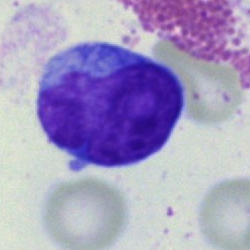

Q: What is the morphological classification of this cell?
A: It is a lymphocyte.